Bone marrow aspirate smear
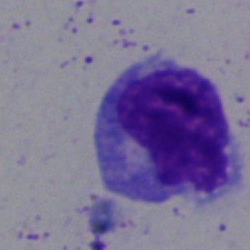The cell shown is a myelocyte.